MGG-stained. Image size 250×250. Bone marrow aspirate smear.
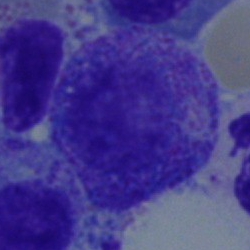The cell shown is a myelocyte.